Cell of interest centered in the field. Bone marrow aspirate smear — 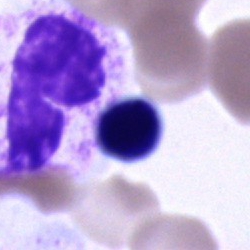The classification is unidentifiable cell.